Bone marrow aspirate smear:
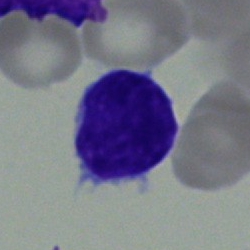

Morphology → lymphocyte.